Bone marrow aspirate smear
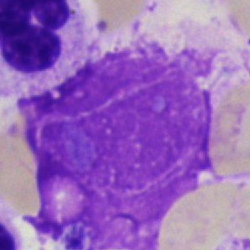Cell type = artifact.